Bone marrow aspirate smear · single-cell crop:
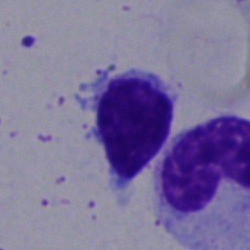Specimen: bone marrow aspirate smear.
Cell type: lymphocyte.
Lineage: lymphoid.